Bone marrow aspirate smear:
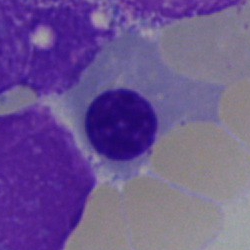

A nucleated red blood cell.